Bone marrow smear — 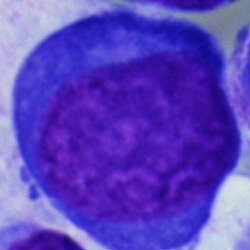 The cell is pronormoblast.